Bone marrow smear. Field centered on one cell: 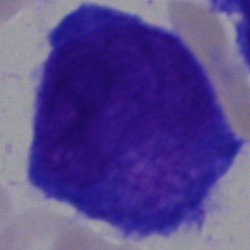Q: Identify the cell.
A: A blast cell.